MGG-stained; bone marrow aspirate smear: 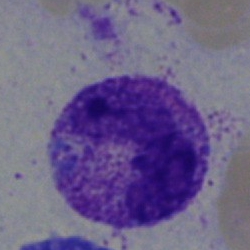 Q: What type of cell is this?
A: It is a segmented neutrophil.